Bone marrow aspirate smear. 40× objective, oil immersion.
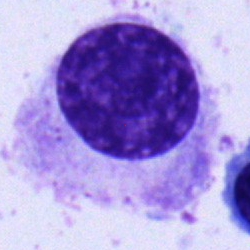
Cell — plasma cell.